Field centered on one cell. Bone marrow smear: 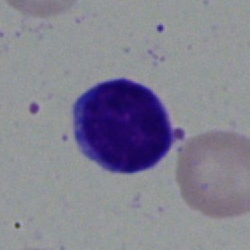Morphology consistent with a lymphocyte.